Brightfield microscopy, 40× oil immersion. Bone marrow aspirate smear
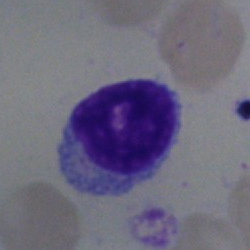
The cell shown is a lymphocyte.